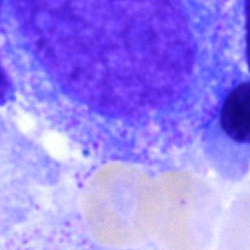Morphology consistent with a promyelocyte.